Bone marrow aspirate smear:
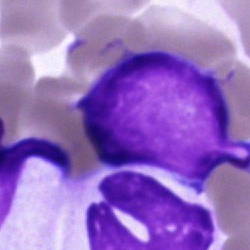 Morphological class: unidentifiable cell.